Bone marrow aspirate smear
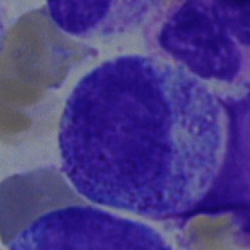Showing a myelocyte.